Cropped around one cell. Bone marrow smear.
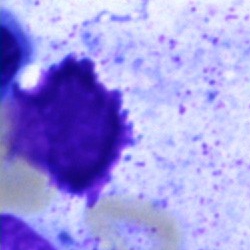

Q: What is shown here?
A: Artifact.